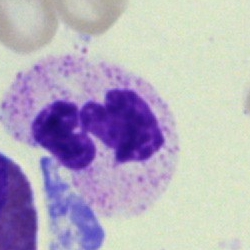

Bone marrow aspirate smear, cell at the center — neutrophil (segmented).